Bone marrow smear. Brightfield, 40× oil-immersion objective
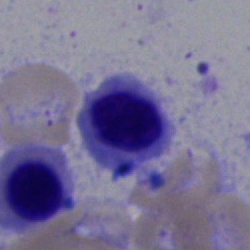

Q: What is the morphological classification of this cell?
A: Erythroblast.